Bone marrow aspirate smear — 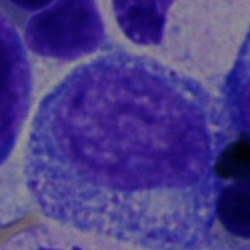
The cell is myelocyte.